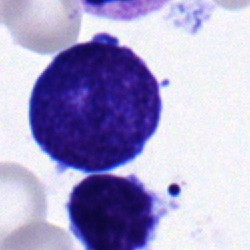

The cell shown is a promyelocyte.